Bone marrow aspirate smear: 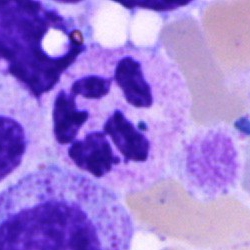
Specimen: bone marrow smear.
Cell type: neutrophil (segmented).